Bone marrow smear.
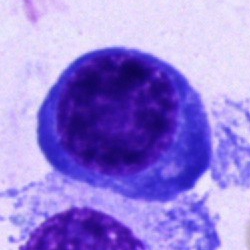

Normoblast.